Bone marrow smear; cell of interest centered in the field; May-Grünwald-Giemsa/Pappenheim stain: 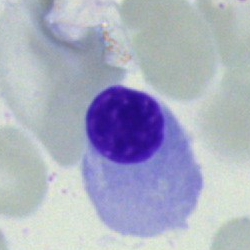
This is a nucleated red cell.